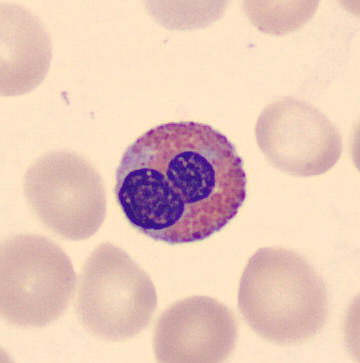

Image: MGG-stained · peripheral blood smear · cell of interest centered in the field.
{"cell_type": "eosinophilic granulocyte"}